Peripheral blood film — 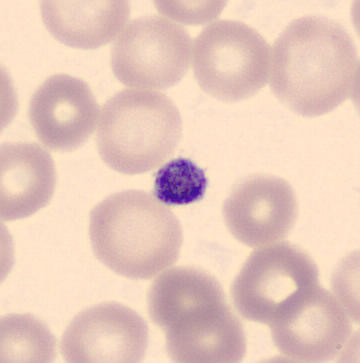

Showing a platelet.